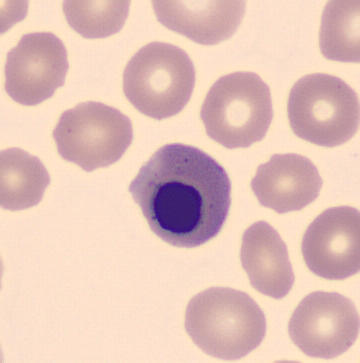Acquisition: Peripheral blood film. Imaged on a CellaVision DM96 analyser.
Q: What is the morphological classification of this cell?
A: A nucleated red cell.